250×250 · bone marrow smear.
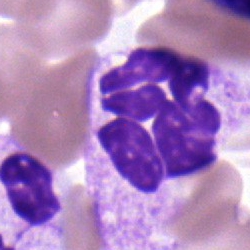 Q: What type of cell is this?
A: This is a polymorphonuclear neutrophil.